Bone marrow smear
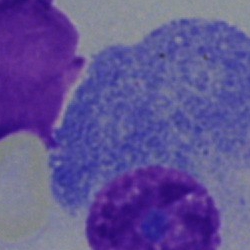Cell at the center identified as a plasmacyte.